Bone marrow smear; cell of interest centered in the field; MGG-stained
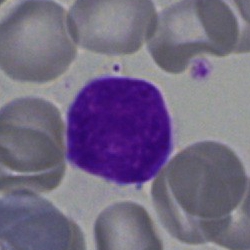 The cell shown is a lymphocyte.